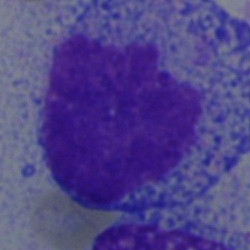
The cell shown is a blast.